Bone marrow aspirate smear
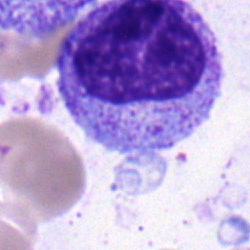

{"cell_type": "myelocyte"}